Brightfield microscopy, 40× oil immersion. Pappenheim-stained. Bone marrow smear — 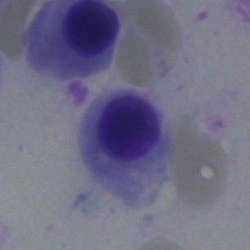

Cell at the center identified as an erythroblast.